Bone marrow aspirate smear:
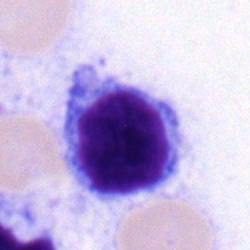 This is a lymphocyte.